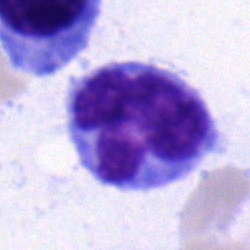 Cell type — monocyte.